Brightfield microscopy, 40× oil immersion; May-Grünwald-Giemsa/Pappenheim stain; bone marrow smear: 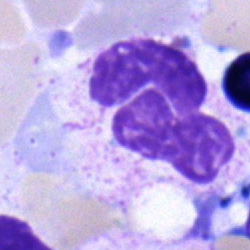 Specimen: bone marrow smear.
Cell: polymorphonuclear neutrophil.
Lineage: myeloid.